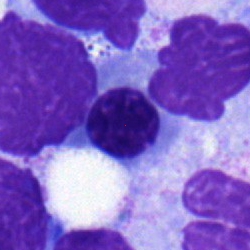A nucleated red cell on a bone marrow smear.